Bone marrow aspirate smear:
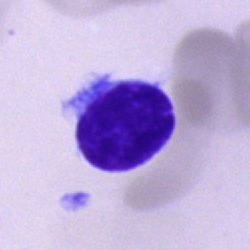

Cell at the center identified as a lymphocyte.